Bone marrow aspirate smear; MGG-stained; 40× oil immersion: 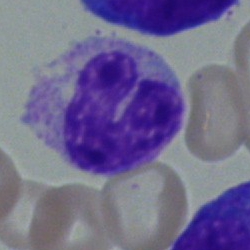Specimen: bone marrow aspirate smear.
Cell type: neutrophil (band).
Lineage: myeloid.